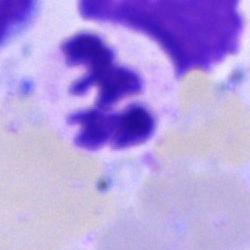
This is a segmented neutrophil.